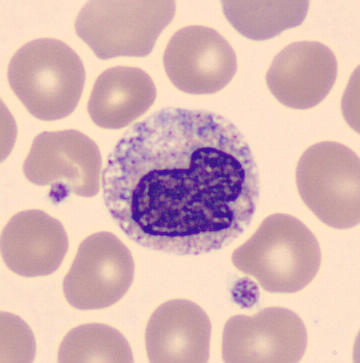 Acquisition: Peripheral blood smear.

Cell = metamyelocyte.